Bone marrow aspirate smear
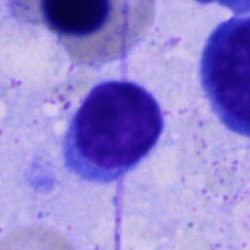Morphological class: lymphocyte.